Bone marrow aspirate smear.
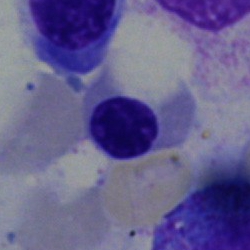

Erythroblast.